Peripheral blood smear: 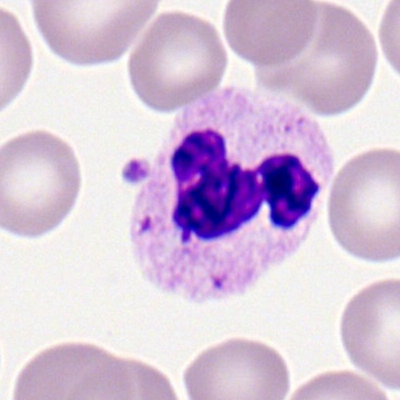

Impression → segmented neutrophil.